Peripheral blood film · 100× oil immersion
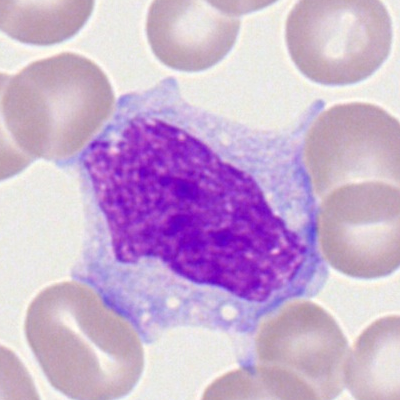 Showing a monocyte.